Peripheral blood film. Single-cell crop. 100× oil immersion, 14.14 px/µm: 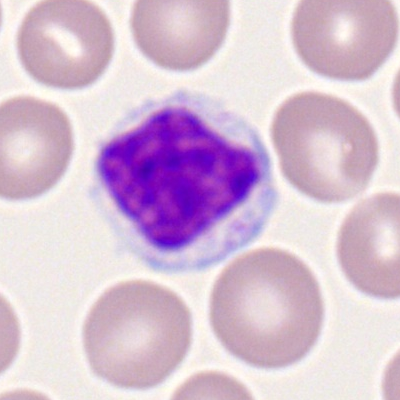The cell shown is a typical lymphocyte.